Bone marrow smear:
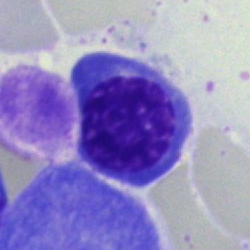Impression → nucleated red blood cell.